Bone marrow aspirate smear · 40× oil immersion: 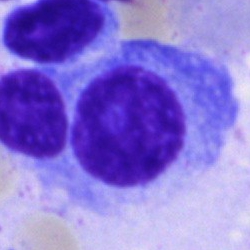 Showing a plasmacyte.